Bone marrow smear
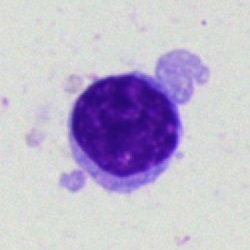A lymphocyte.